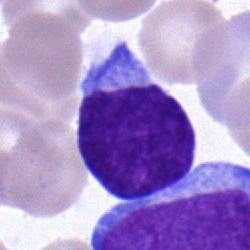Morphology consistent with a blast cell.